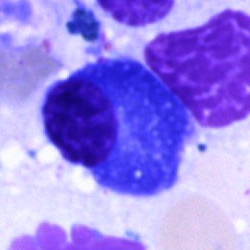
Q: Which cell type is shown here?
A: A plasma cell.